Bone marrow aspirate smear; brightfield microscopy, 40× oil immersion
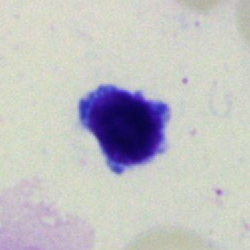Impression → lymphocyte.